Field centered on one cell; bone marrow aspirate smear — 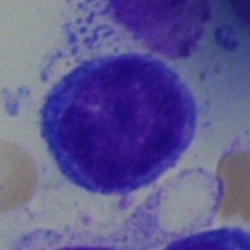
Cell: blast.